Bone marrow aspirate smear — 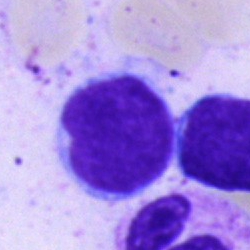The cell type is lymphocyte.